Peripheral blood smear: 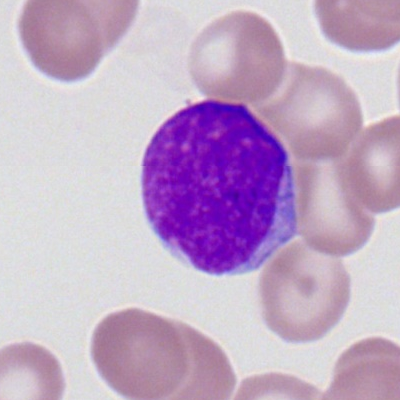Impression → myeloid blast.